Bone marrow smear: 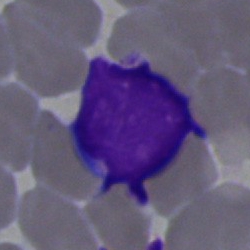

Classification — lymphocyte.